Field centered on one cell · bone marrow smear:
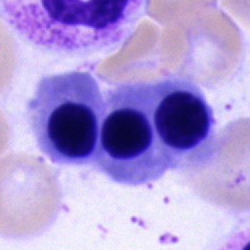Specimen: bone marrow aspirate smear.
Morphological class: nucleated red blood cell.
Lineage: erythroid.